Bone marrow smear. May-Grünwald-Giemsa/Pappenheim stain: 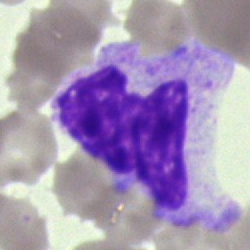Classification = artifact.